Bone marrow aspirate smear · May-Grünwald-Giemsa/Pappenheim stain · brightfield, 40× oil-immersion objective: 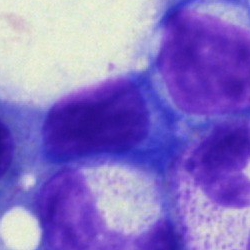

Cell at the center identified as a plasmacyte.